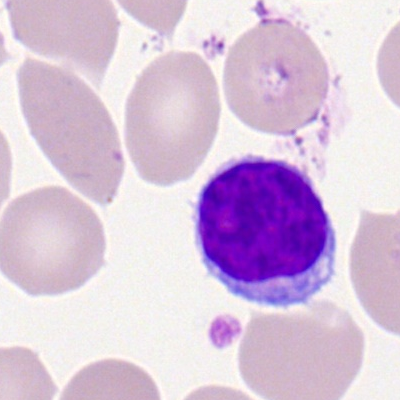

Cell type = typical lymphocyte.